Cell of interest centered in the field. Bone marrow aspirate smear. 40× objective, oil immersion:
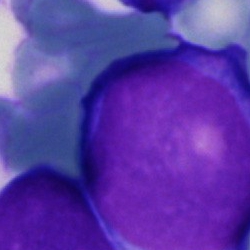
Specimen: bone marrow smear.
Cell: blast.